Romanowsky-type stain. Peripheral blood film.
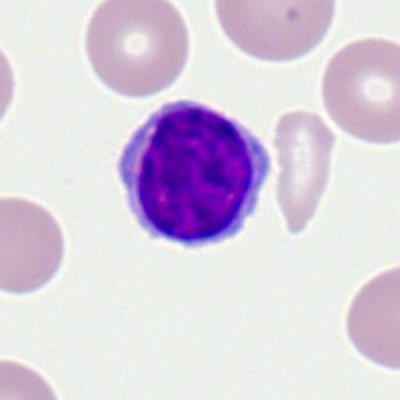Impression — lymphocyte.